Bone marrow aspirate smear.
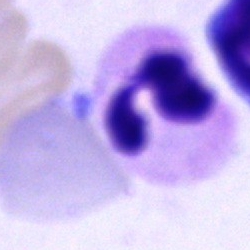

The cell shown is a neutrophil (segmented).